Bone marrow aspirate smear:
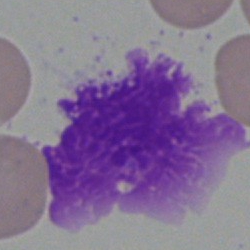

The morphological class is artifact.